Bone marrow aspirate smear:
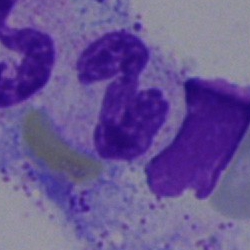

A segmented neutrophil.